Bone marrow smear: 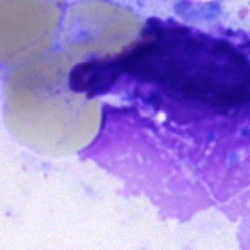 Morphology — artefact.